Bone marrow aspirate smear; 250×250 px.
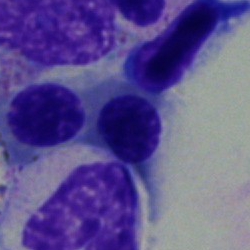
Morphology consistent with a nucleated red blood cell.